Bone marrow aspirate smear — 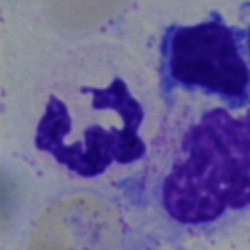The cell shown is a polymorphonuclear neutrophil.